Bone marrow smear; brightfield microscopy, 40× oil immersion — 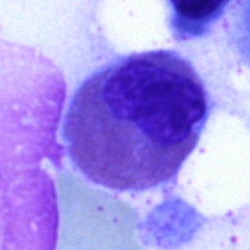
Morphology consistent with an eosinophilic granulocyte.